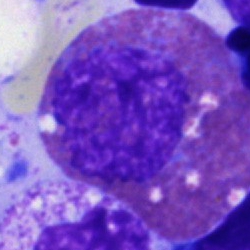
{"cell_type": "eosinophilic granulocyte"}